Single-cell crop · bone marrow aspirate smear: 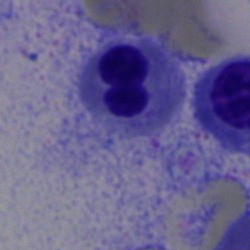
Morphology consistent with an erythroblast.